Bone marrow smear; Pappenheim-stained — 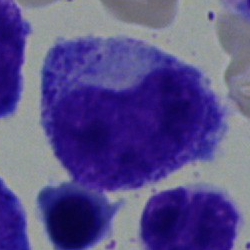
Cell type — progranulocyte.